Bone marrow aspirate smear: 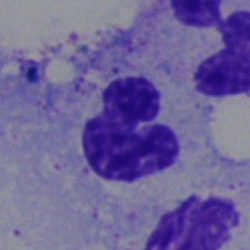

Cell type = neutrophil (segmented).